Bone marrow aspirate smear. Field centered on one cell. Brightfield, 40× oil-immersion objective:
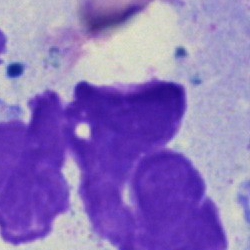

Showing an artefact.